Bone marrow smear · brightfield microscopy, 40× oil immersion
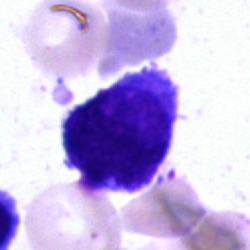Morphological class = blast.